Bone marrow smear.
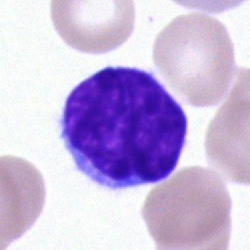
This is a lymphocyte.